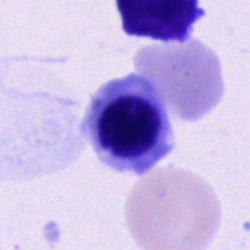
Cell at the center identified as an erythroblast.